Peripheral blood smear. Cell of interest centered in the field.
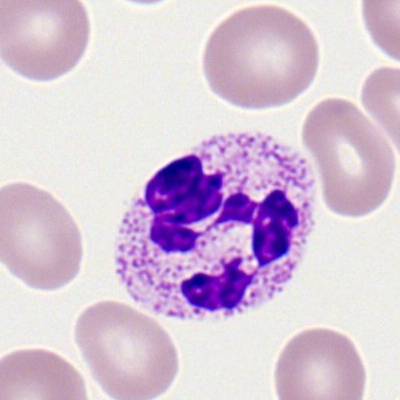 Polymorphonuclear neutrophil.